Bone marrow smear
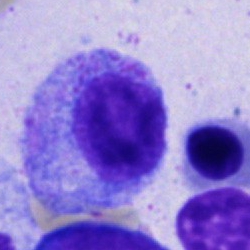Specimen: bone marrow smear.
Morphological class: promyelocyte.